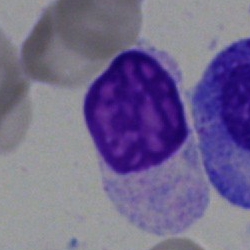

Morphology — artefact.